Peripheral blood smear: 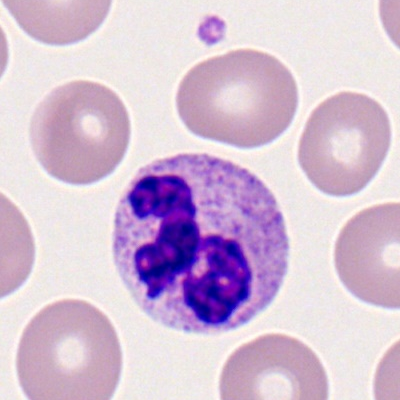 A neutrophil (segmented).